Peripheral blood smear: 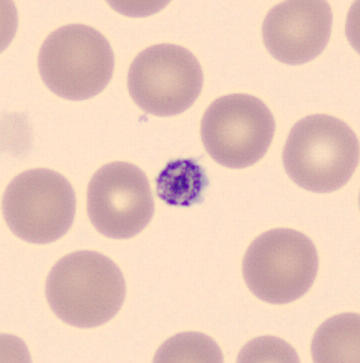 Cell type — platelet (thrombocyte).